Bone marrow smear
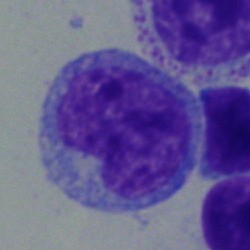{"cell_type": "monocyte", "lineage": "myeloid"}